Bone marrow smear: 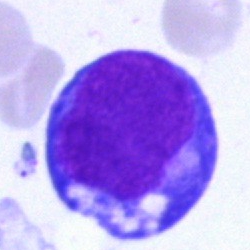
Q: What cell is this?
A: This is a nucleated red cell.